Pappenheim-stained; bone marrow smear; 40× oil immersion: 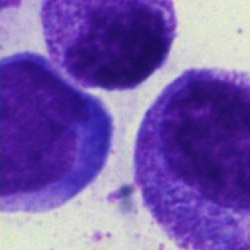

Cell at the center identified as a myelocyte.